Bone marrow smear: 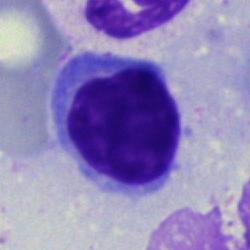

Q: What type of cell is this?
A: This is a lymphocyte.